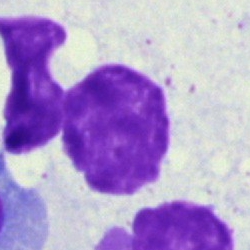
Cell: artefact.